Bone marrow aspirate smear: 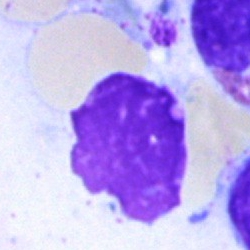 An artefact.